Bone marrow smear · field centered on one cell · May-Grünwald-Giemsa/Pappenheim stain — 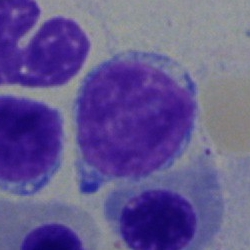The cell shown is a lymphocyte.